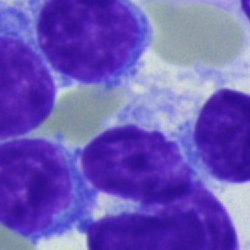
{"cell_type": "lymphocyte", "lineage": "lymphoid"}